MGG-stained · bone marrow aspirate smear · 250 by 250 pixels: 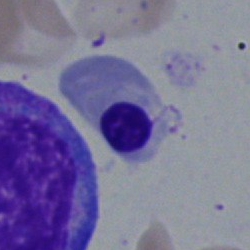
Showing a normoblast.